Bone marrow aspirate smear: 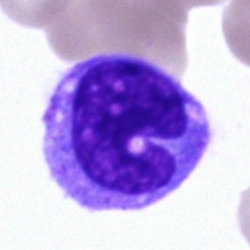

Q: What is the morphological classification of this cell?
A: It is a monocyte.